250×250; bone marrow aspirate smear:
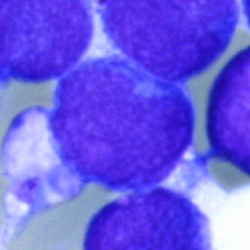Morphology consistent with a blast.